Bone marrow smear: 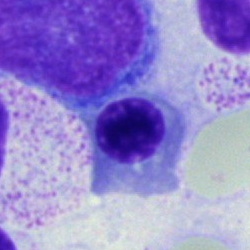The classification is normoblast.